Peripheral blood film
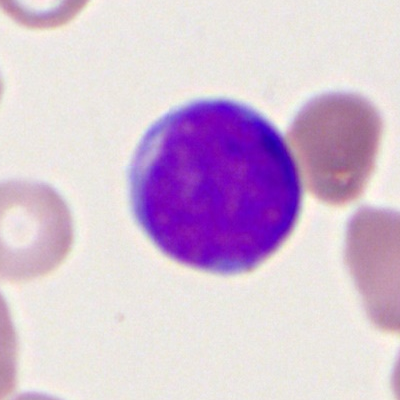
Morphology consistent with a myeloblast.